Bone marrow aspirate smear
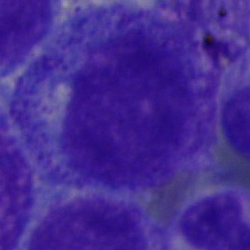Impression → promyelocyte.